40× oil immersion; cropped around one cell; bone marrow smear.
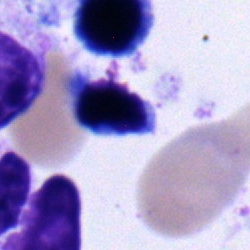
Morphology → lymphocyte.